Peripheral blood smear; Romanowsky-type stain — 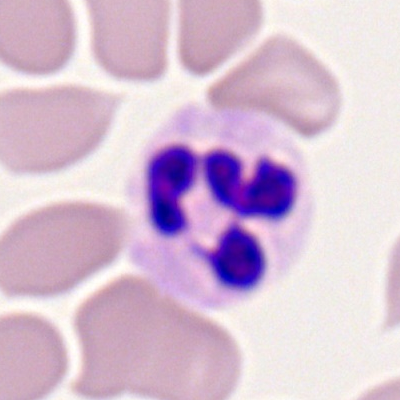 Classification = segmented neutrophil.